May-Grünwald-Giemsa/Pappenheim stain · bone marrow aspirate smear · cropped around one cell
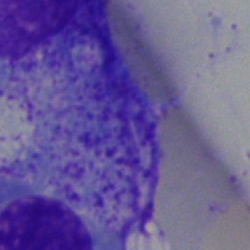
Artifact.